Bone marrow smear
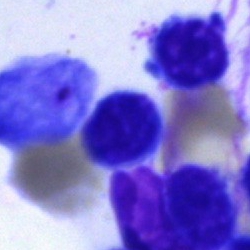
Cell at the center identified as an artefact.